Bone marrow aspirate smear; 40× oil immersion.
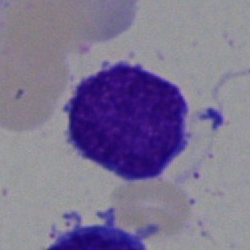 This is a lymphocyte.